Cell of interest centered in the field; May-Grünwald-Giemsa/Pappenheim stain; bone marrow smear: 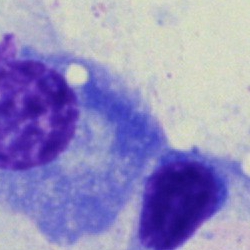
Morphology consistent with a plasma cell.